MGG-stained. Bone marrow smear.
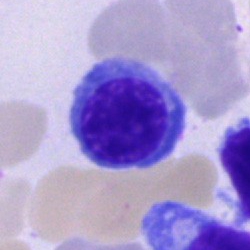
Q: What cell is this?
A: An erythroblast.